Bone marrow aspirate smear; 250×250 px: 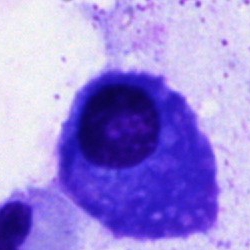

The cell shown is a plasmacyte.